Peripheral blood smear: 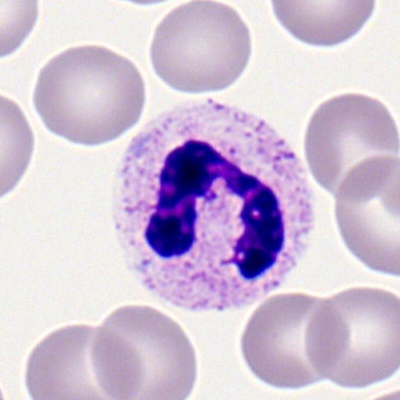
Impression — neutrophil (segmented).